40× oil immersion; bone marrow smear: 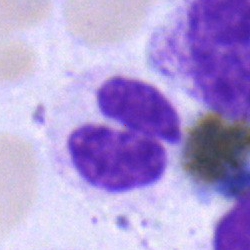A neutrophil (segmented).